Bone marrow smear · cropped around one cell · MGG-stained.
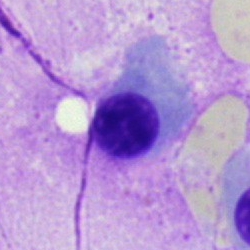
Morphology → erythroblast.